Bone marrow smear:
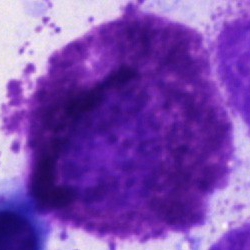Q: What type of cell is this?
A: It is an other cell type.